Bone marrow aspirate smear: 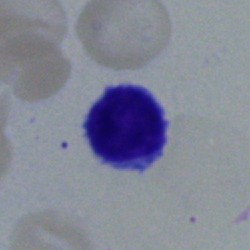

This is a lymphocyte.